Bone marrow smear: 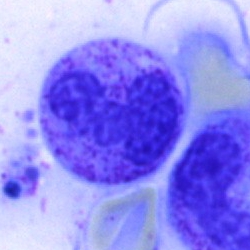 Morphology — segmented neutrophil.